Peripheral blood smear:
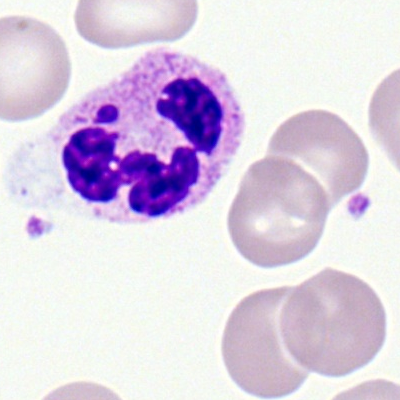

Specimen: peripheral blood smear.
Morphological class: neutrophil (segmented).